Bone marrow smear; 250×250 px; May-Grünwald-Giemsa stain
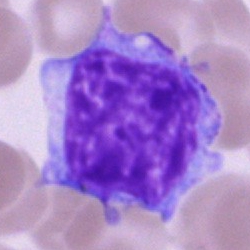This is a blast cell.